Peripheral blood smear — 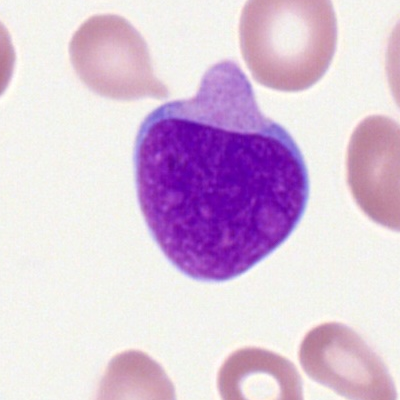

Q: What type of cell is this?
A: Myeloblast.